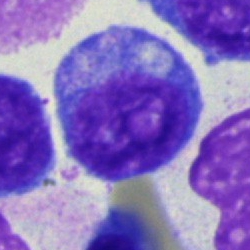Single-cell crop from a bone marrow smear: blast.